Bone marrow aspirate smear: 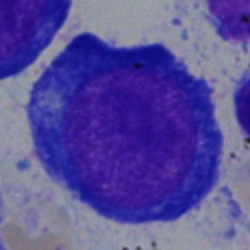Classification = proerythroblast.